Cropped around one cell. Peripheral blood film:
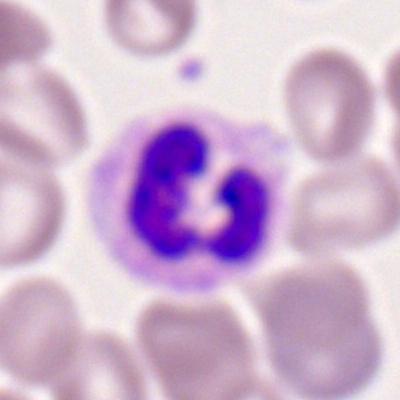

Impression → polymorphonuclear neutrophil.